Bone marrow smear
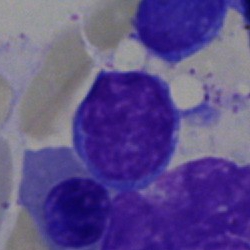

Q: Identify the cell.
A: Lymphocyte.